Field centered on one cell. Bone marrow aspirate smear. 40× oil immersion.
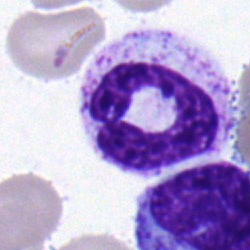

Showing a band-form neutrophil.